40× objective, oil immersion. Bone marrow aspirate smear — 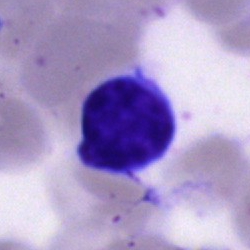Q: What cell is this?
A: It is a lymphocyte.